40× objective, oil immersion · single-cell crop · bone marrow aspirate smear.
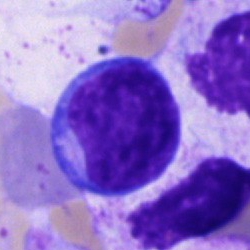Impression — pronormoblast.